Brightfield, 100× oil-immersion objective. Cell of interest centered in the field. Peripheral blood smear.
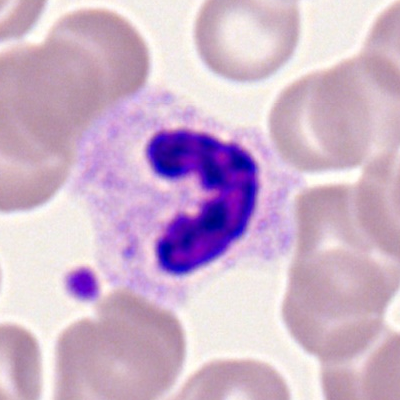
Specimen: peripheral blood smear.
Cell: neutrophil (band).
Lineage: myeloid.